Bone marrow aspirate smear:
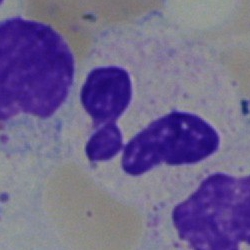Impression → neutrophil (segmented).